Pappenheim-stained; bone marrow aspirate smear; 250 by 250 pixels
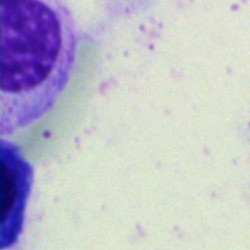An artefact.